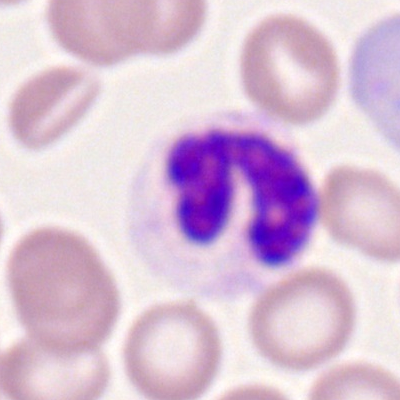 Peripheral blood smear showing a polymorphonuclear neutrophil.